Peripheral blood smear.
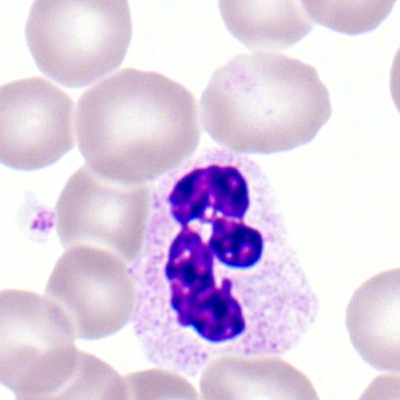

Cell at the center identified as a polymorphonuclear neutrophil.